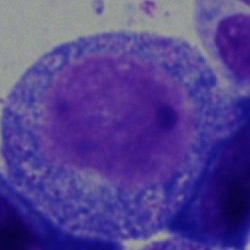 Morphology consistent with a promyelocyte.